Cell of interest centered in the field. Bone marrow aspirate smear. 40× objective, oil immersion:
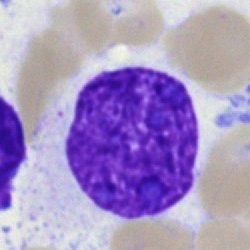 Classification: artifact.